Bone marrow aspirate smear — 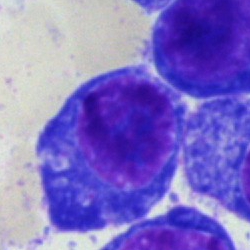

The morphological class is plasmacyte.